100× oil immersion. Field centered on one cell. Peripheral blood film:
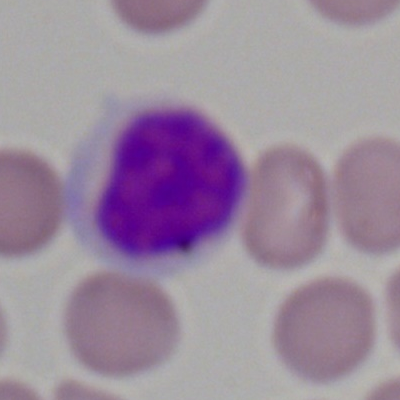

Typical lymphocyte.